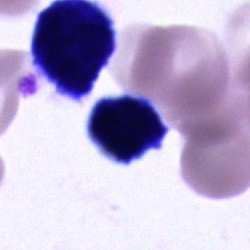 Specimen: bone marrow smear.
Cell type: unidentifiable cell.